Bone marrow aspirate smear.
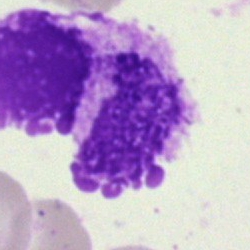

Q: What is shown here?
A: An artifact.